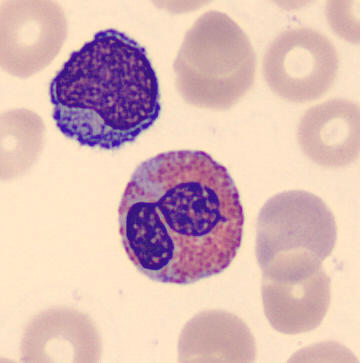 Classification — eosinophilic granulocyte.
Image: Peripheral blood film.